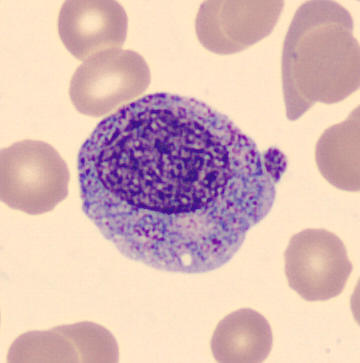 Morphological class: progranulocyte.